250×250 px. Bone marrow aspirate smear. Pappenheim-stained: 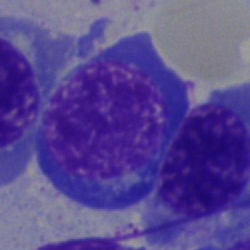Erythroblast.